Bone marrow smear
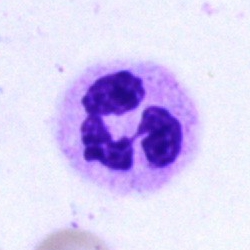 Neutrophil (segmented).